Bone marrow smear.
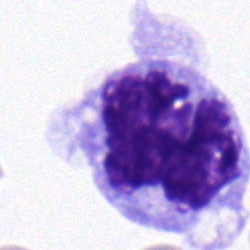Morphological class = monocyte.